Bone marrow aspirate smear:
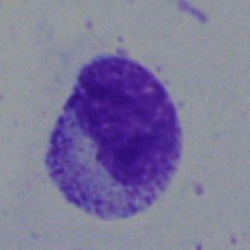 Myelocyte.